Bone marrow aspirate smear
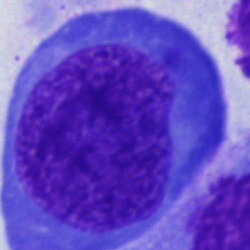

Q: What cell is this?
A: A normoblast.